Bone marrow aspirate smear.
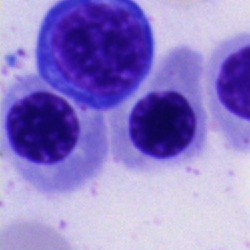
{"cell_type": "normoblast"}